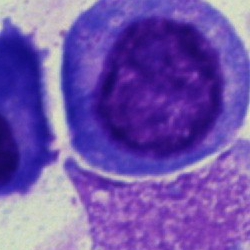Cell type: promyelocyte.